Bone marrow aspirate smear.
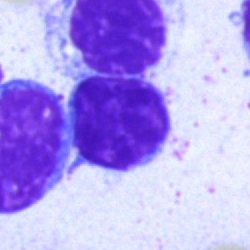

Impression — lymphocyte.